250 by 250 pixels · May-Grünwald-Giemsa stain · bone marrow aspirate smear:
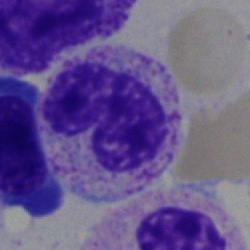

Q: What cell is this?
A: Band-form neutrophil.